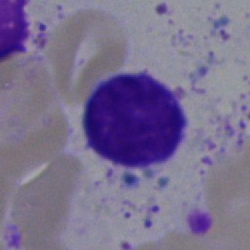Impression — lymphocyte.